Cropped around one cell · 250×250 · bone marrow aspirate smear.
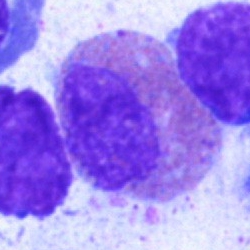 Eosinophilic granulocyte.